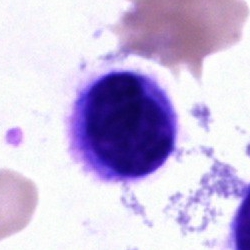

Cell — lymphocyte.